Bone marrow smear: 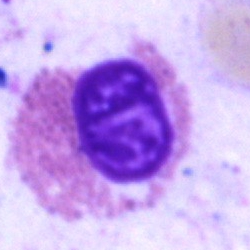Q: What cell is this?
A: It is a basophil.